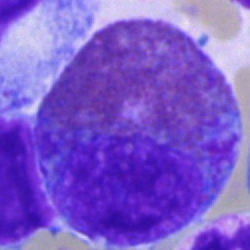
Cell type: eosinophilic granulocyte.